Peripheral blood smear · field centered on one cell: 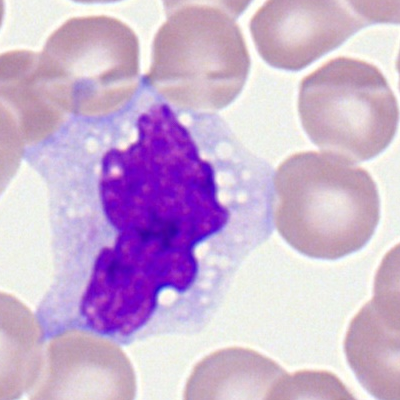 Q: What is shown here?
A: It is a monocyte.